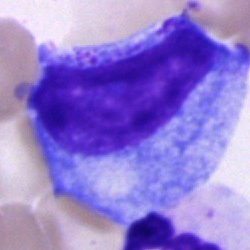
Q: What type of cell is this?
A: A progranulocyte.